Bone marrow smear; May-Grünwald-Giemsa stain
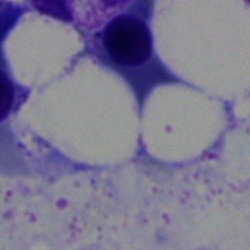 Q: What is shown here?
A: It is an artefact.